Bone marrow smear
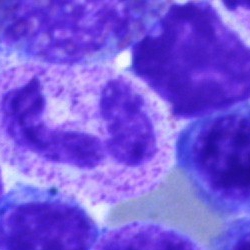 This is a polymorphonuclear neutrophil.